Bone marrow smear; cropped around one cell — 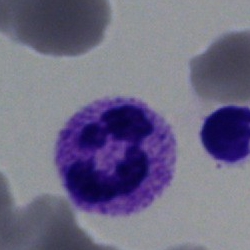

Classification — polymorphonuclear neutrophil.